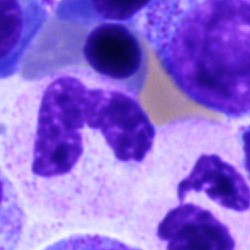A neutrophil (segmented).